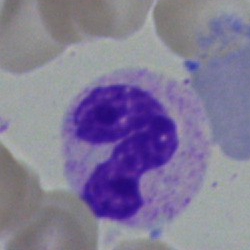 Q: What type of cell is this?
A: This is a basophil.